Bone marrow smear
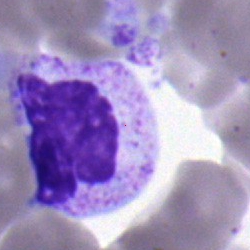
Q: What type of cell is this?
A: Metamyelocyte.